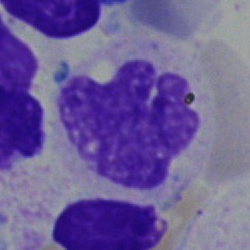 A neutrophil (segmented).